Cell of interest centered in the field. 40× objective, oil immersion. Bone marrow smear.
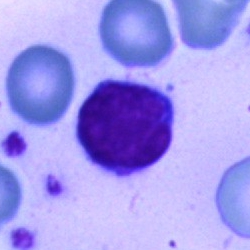

Impression → lymphocyte.